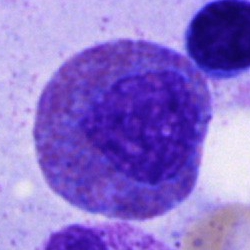

Impression → eosinophilic granulocyte.